Bone marrow smear; image size 250×250; field centered on one cell.
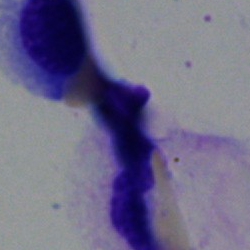
Cell at the center identified as an artefact.